Single-cell crop; brightfield, 40× oil-immersion objective; bone marrow aspirate smear:
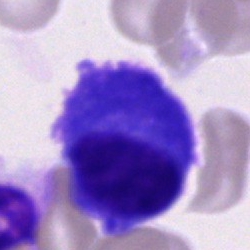
Q: What is shown here?
A: This is a plasma cell.